Bone marrow aspirate smear; May-Grünwald-Giemsa stain: 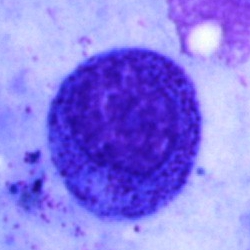 Impression — myelocyte.